Bone marrow aspirate smear; 250 by 250 pixels; field centered on one cell.
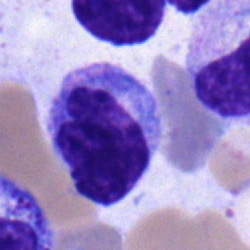Q: What is shown here?
A: A monocyte.